Bone marrow smear.
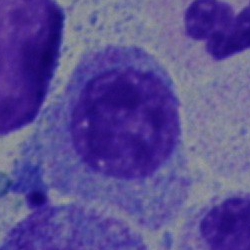

Cell: myelocyte.